Bone marrow smear; single-cell crop: 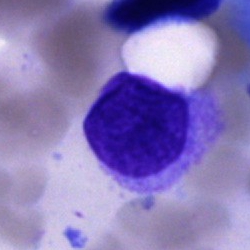

Cell: unidentifiable cell.